Bone marrow aspirate smear · brightfield, 40× oil-immersion objective · 250 by 250 pixels — 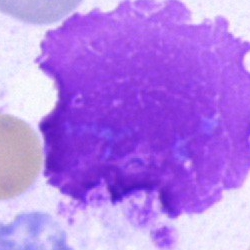Morphology → artifact.